Pappenheim-stained. Bone marrow smear — 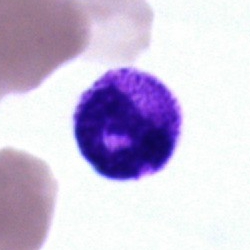 This is a neutrophil (segmented).